Bone marrow smear: 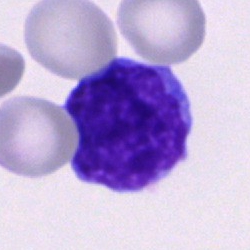Specimen: bone marrow aspirate smear.
Cell type: blast cell.